Bone marrow aspirate smear.
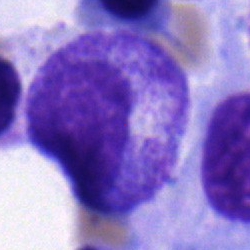 The cell shown is a myelocyte.